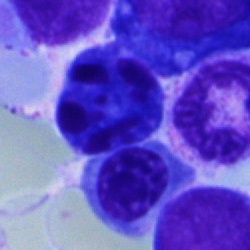
Showing a nucleated red cell.